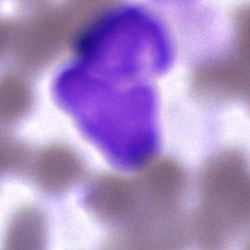Q: What is shown here?
A: This is an artifact.